Bone marrow aspirate smear:
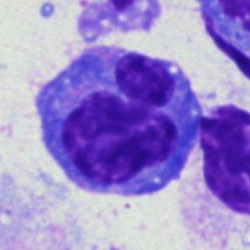

Cell type = plasmacyte.